Bone marrow smear. Brightfield microscopy, 40× oil immersion
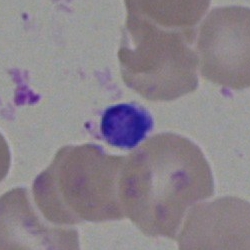

Classification: artifact.